Image size 250×250 · brightfield microscopy, 40× oil immersion · bone marrow smear
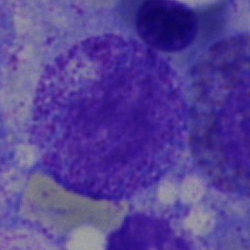Showing a myelocyte.